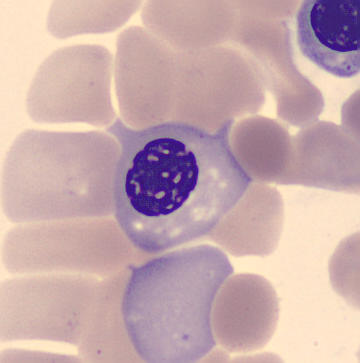Nucleated red cell.